Bone marrow aspirate smear
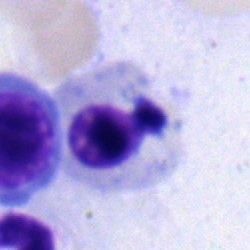{"cell_type": "nucleated red cell"}